Bone marrow aspirate smear:
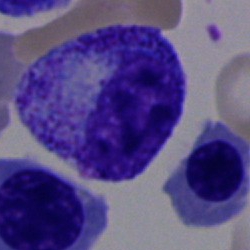Specimen: bone marrow aspirate smear.
Morphological class: myelocyte.